Bone marrow smear: 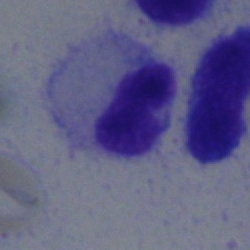This is a segmented neutrophil.